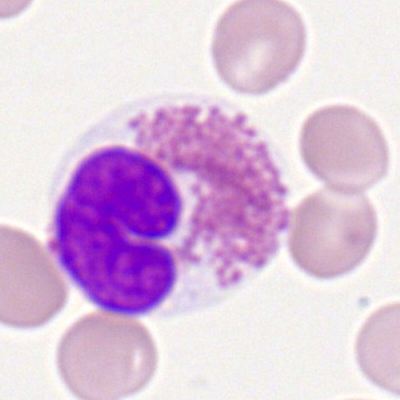Q: Which cell type is shown here?
A: An eosinophilic granulocyte.